40× objective, oil immersion; bone marrow aspirate smear
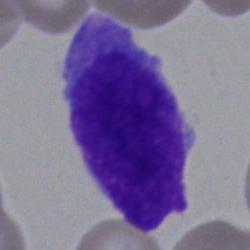

Q: What type of cell is this?
A: This is a blast.